40× objective, oil immersion; bone marrow aspirate smear.
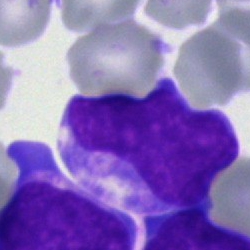 Q: What type of cell is this?
A: A blast.